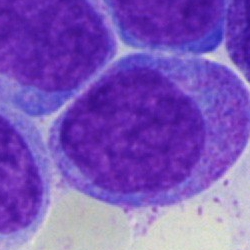Morphology consistent with a progranulocyte.